Bone marrow smear
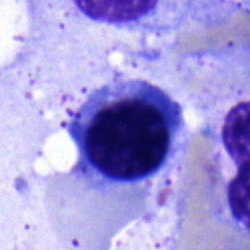

Nucleated red blood cell.